Bone marrow aspirate smear; May-Grünwald-Giemsa stain; 250×250
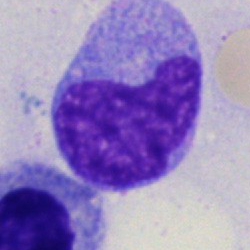
The cell shown is a monocyte.